Bone marrow aspirate smear. 40× objective, oil immersion. Single-cell crop:
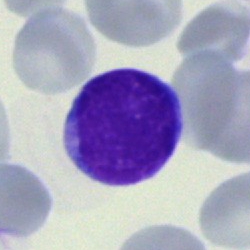 Q: Identify the cell.
A: It is a lymphocyte.